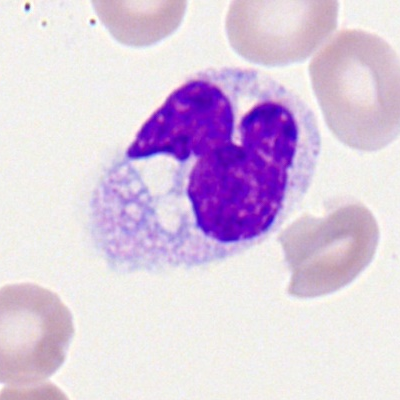
Specimen: peripheral blood smear.
Classification: monocyte.
Lineage: myeloid.